400×400 px; peripheral blood film.
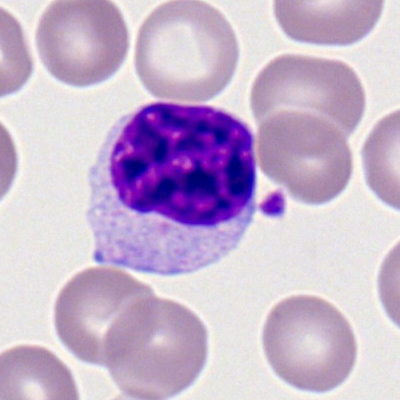
Cell: lymphocyte.